Bone marrow aspirate smear:
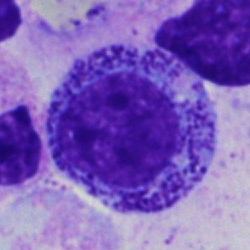

This is a promyelocyte.